Bone marrow smear:
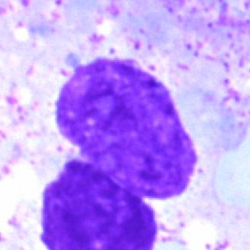Morphology → artifact.